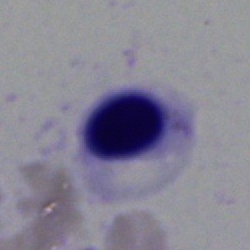{"cell_type": "nucleated red blood cell", "lineage": "erythroid"}